Peripheral blood smear:
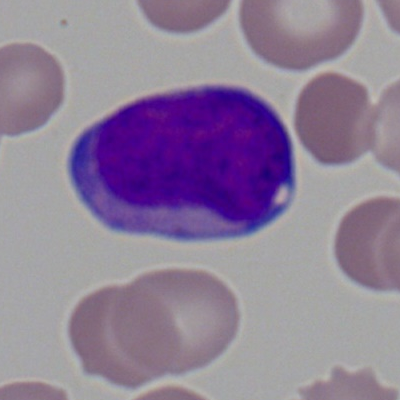This is a myeloid blast.